250×250. Bone marrow aspirate smear: 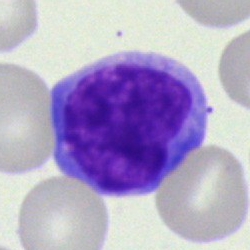
A lymphocyte.